Bone marrow smear · 250×250 px.
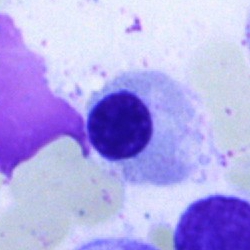

Showing an erythroblast.